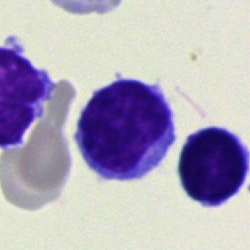
This is a lymphocyte.